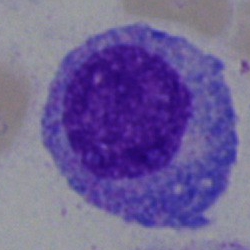 {"cell_type": "promyelocyte", "lineage": "myeloid"}